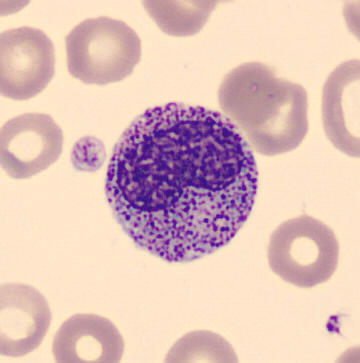

Metamyelocyte.
Preparation: Peripheral blood smear.